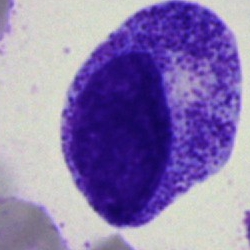

The classification is progranulocyte.